Bone marrow aspirate smear — 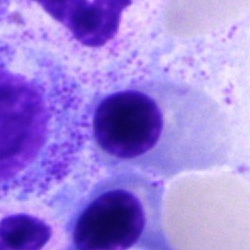 Cell type = nucleated red cell.